Brightfield microscopy, 40× oil immersion. Cell of interest centered in the field. Bone marrow smear — 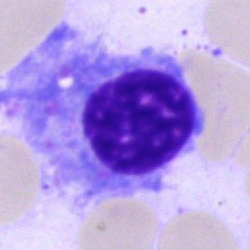
This is a plasmacyte.